Bone marrow aspirate smear — 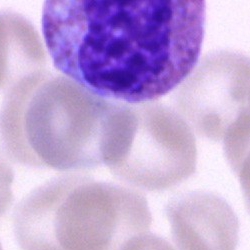
Morphology — eosinophil.